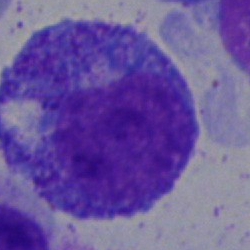 A progranulocyte.